40× objective, oil immersion · bone marrow aspirate smear.
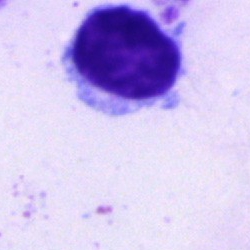

Q: Which cell type is shown here?
A: This is a lymphocyte.